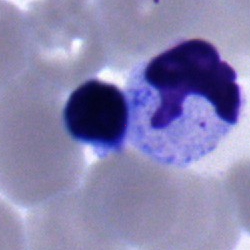
Q: What cell is this?
A: Lymphocyte.